250×250; brightfield, 40× oil-immersion objective; bone marrow smear
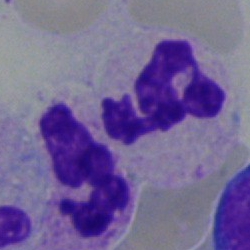
Specimen: bone marrow smear.
Cell: polymorphonuclear neutrophil.